250×250 px; bone marrow smear — 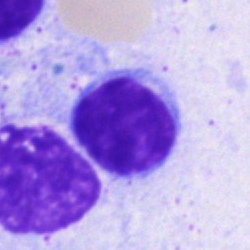

Morphology consistent with a lymphocyte.